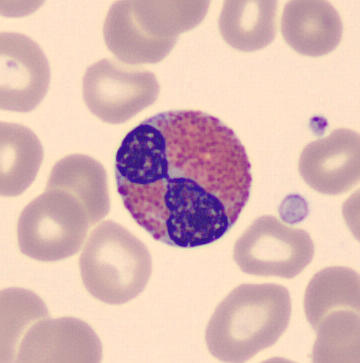
Morphology — eosinophilic granulocyte.